Bone marrow aspirate smear
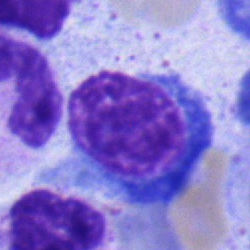The classification is normoblast.